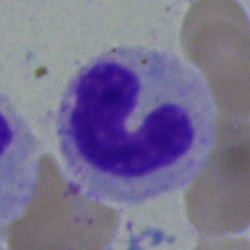Stab cell.